Bone marrow aspirate smear.
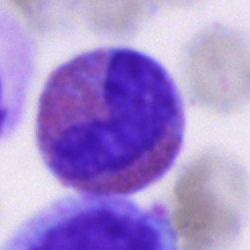
Cell type: eosinophilic granulocyte.